Bone marrow smear — 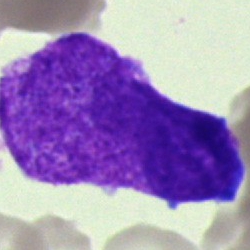

Showing a blast cell.